Peripheral blood film
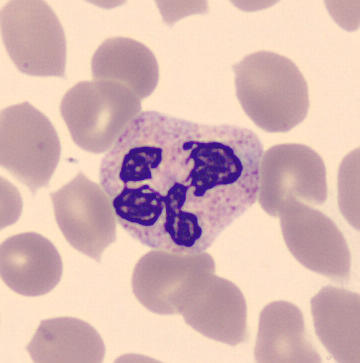
The cell shown is a segmented neutrophil.